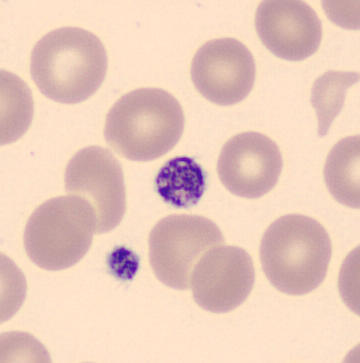
Peripheral blood film. Q: What is this?
A: This is a thrombocyte.